Peripheral blood smear
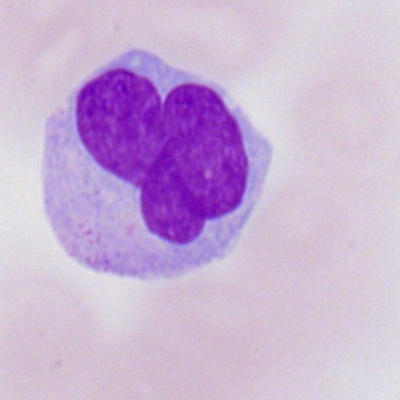
A monocyte.